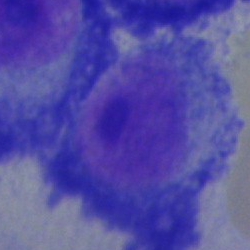

The cell shown is a plasmacyte.